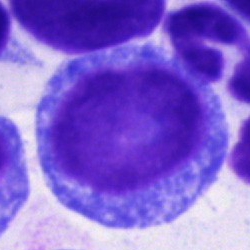

Bone marrow smear showing a progranulocyte.